Bone marrow smear.
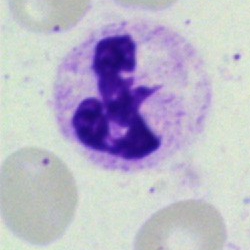
Q: What is shown here?
A: Neutrophil (segmented).